Bone marrow smear. 250×250. Field centered on one cell
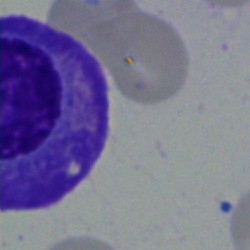
Morphological class = plasmacyte.